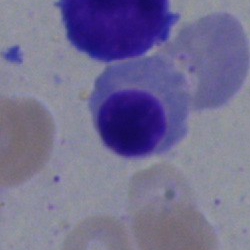Q: Which cell type is shown here?
A: Normoblast.